250×250. 40× oil immersion. Bone marrow aspirate smear:
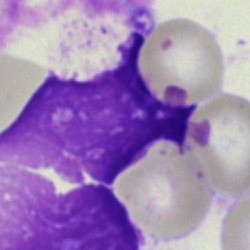

Showing an artifact.